Bone marrow aspirate smear: 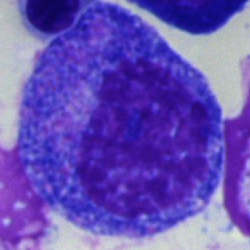Classification = promyelocyte.